Bone marrow smear
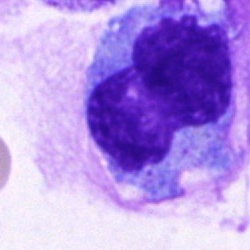Specimen: bone marrow smear.
Cell type: monocyte.